Bone marrow smear; May-Grünwald-Giemsa/Pappenheim stain — 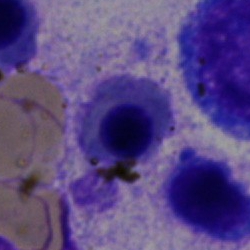 Cell = nucleated red cell.